Cropped around one cell; bone marrow smear; Pappenheim-stained — 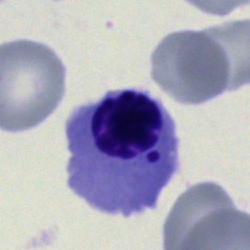
Specimen: bone marrow aspirate smear.
Cell type: nucleated red blood cell.